Bone marrow smear; Pappenheim-stained:
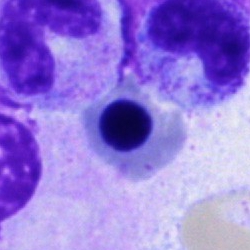

Classification — nucleated red blood cell.